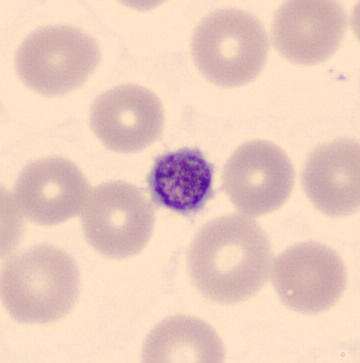Acquisition: Peripheral blood smear. Q: What is this?
A: A platelet.